Peripheral blood smear: 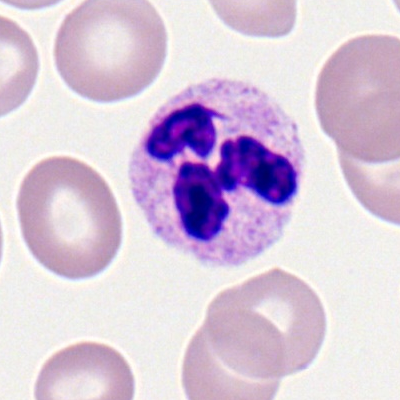

Cell — segmented neutrophil.